Bone marrow aspirate smear · May-Grünwald-Giemsa stain · brightfield microscopy, 40× oil immersion — 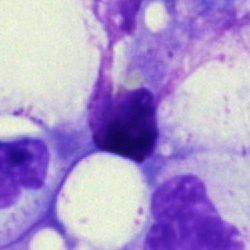
Specimen: bone marrow smear.
Cell: artifact.